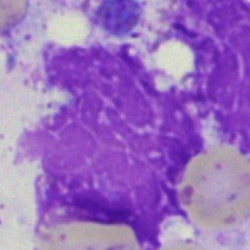

Specimen: bone marrow smear.
Morphological class: artefact.